Bone marrow aspirate smear:
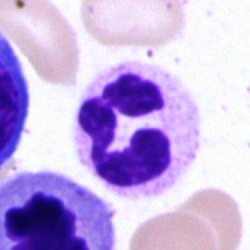
Cell type — segmented neutrophil.